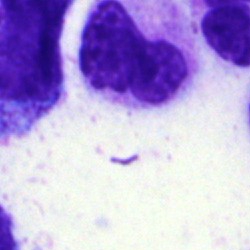 An unidentifiable cell on a bone marrow smear.